Bone marrow aspirate smear:
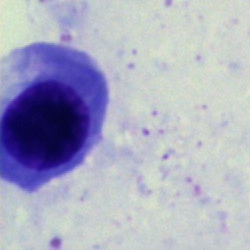 Showing a normoblast.